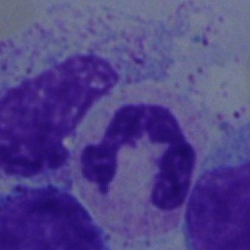Bone marrow aspirate smear, cell at the center — neutrophil (segmented).